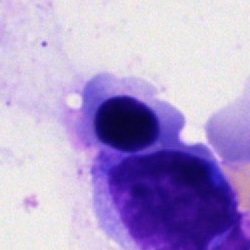 Bone marrow smear showing a nucleated red cell.